Bone marrow aspirate smear:
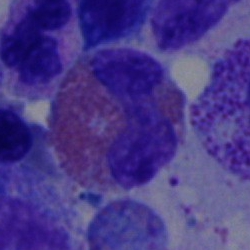Eosinophil.